Cell of interest centered in the field. 250 by 250 pixels. Bone marrow aspirate smear:
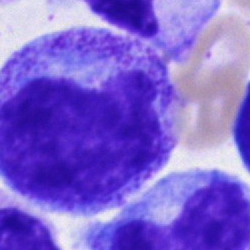
This is a promyelocyte.